360×363; cell of interest centered in the field; peripheral blood film:
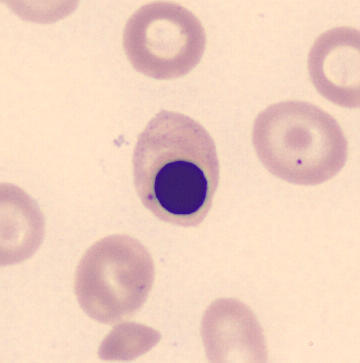
Q: What is the morphological classification of this cell?
A: Normoblast.